Bone marrow aspirate smear · brightfield microscopy, 40× oil immersion · May-Grünwald-Giemsa stain.
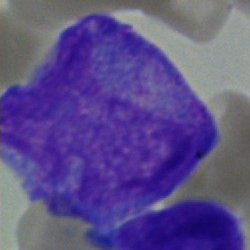

Morphology → blast cell.